MGG-stained · bone marrow smear · single-cell crop.
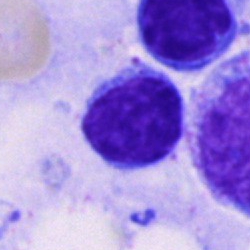Classification = lymphocyte.